Single-cell crop · 40× oil immersion · bone marrow smear — 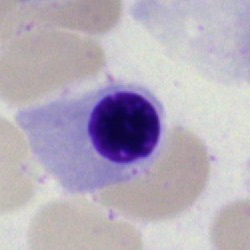

Cell type = normoblast.